Bone marrow smear:
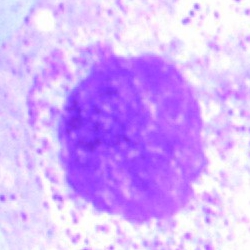
Impression — artefact.